Single-cell crop; bone marrow smear; Pappenheim-stained — 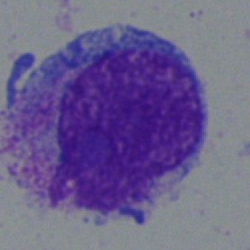

Classification — blast cell.